Bone marrow aspirate smear
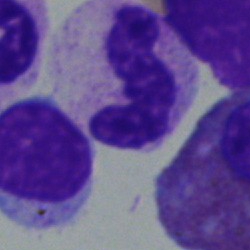

Q: What is the morphological classification of this cell?
A: This is a band-form neutrophil.